Bone marrow aspirate smear
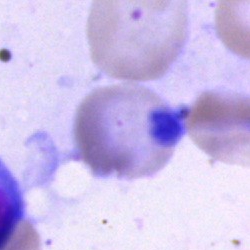

Cell type — artifact.